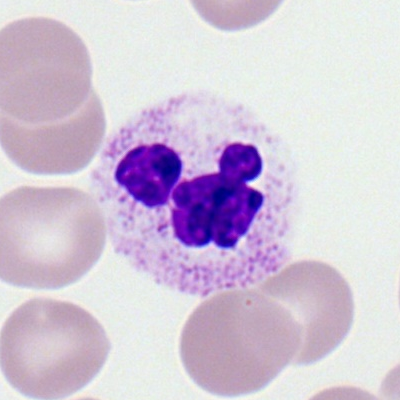 Morphological class: neutrophil (segmented).